Bone marrow aspirate smear: 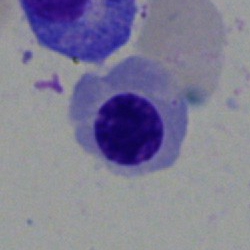

Morphological class = nucleated red cell.